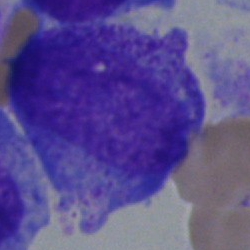
Specimen: bone marrow aspirate smear.
Classification: promyelocyte.
Lineage: myeloid.